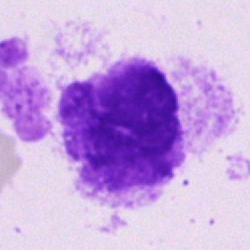

Specimen: bone marrow aspirate smear.
Cell: artefact.